250×250; May-Grünwald-Giemsa stain; bone marrow aspirate smear
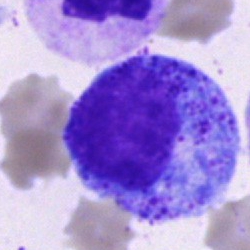Cell = progranulocyte.